Bone marrow aspirate smear: 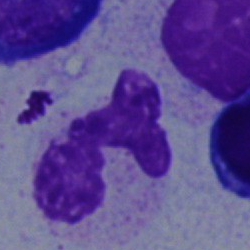Specimen: bone marrow aspirate smear.
Classification: band-form neutrophil.
Lineage: myeloid.